Bone marrow aspirate smear · field centered on one cell · 250×250 px.
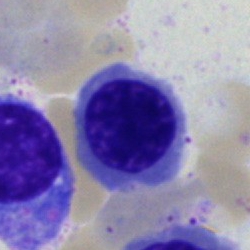Specimen: bone marrow smear.
Cell: normoblast.
Lineage: erythroid.